Bone marrow aspirate smear
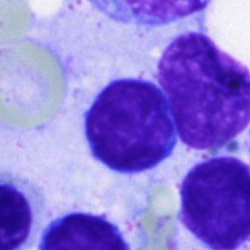 A lymphocyte.